Bone marrow smear; brightfield microscopy, 40× oil immersion: 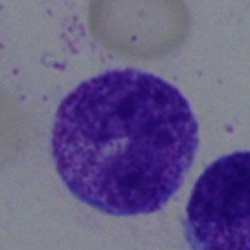
Classification: band-form neutrophil.